400×400 px; field centered on one cell; peripheral blood smear.
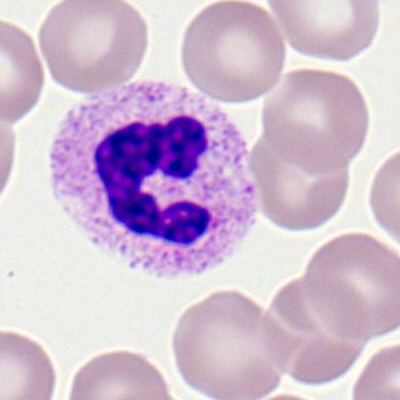

Morphology — polymorphonuclear neutrophil.